Pappenheim-stained · 40× oil immersion · bone marrow smear.
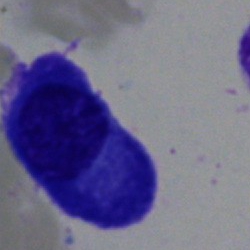Morphology — plasmacyte.